Cell of interest centered in the field; brightfield, 40× oil-immersion objective; bone marrow aspirate smear.
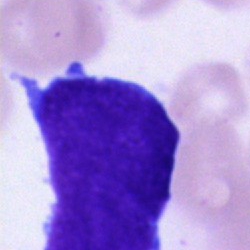

A blast.